Bone marrow aspirate smear.
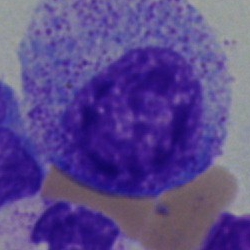

Q: What cell is this?
A: A myelocyte.